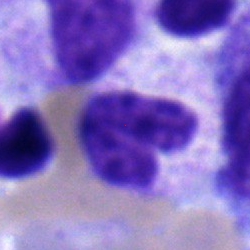
Showing a band neutrophil.